Bone marrow aspirate smear
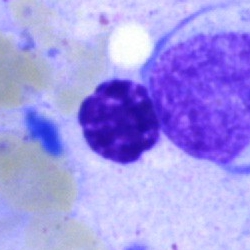Morphology → erythroblast.